Bone marrow smear:
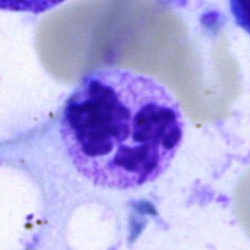Neutrophil (segmented).